250 by 250 pixels · bone marrow aspirate smear · single-cell crop.
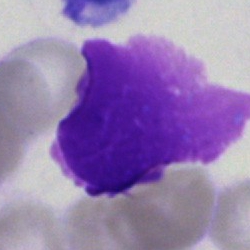 Specimen: bone marrow smear.
Classification: artifact.